250×250 px. Bone marrow smear: 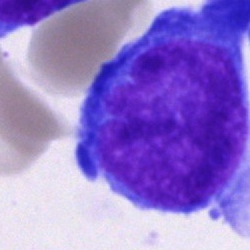
{"cell_type": "blast"}